Bone marrow smear.
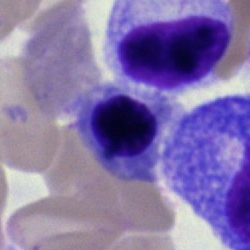 Q: What cell is this?
A: It is an erythroblast.